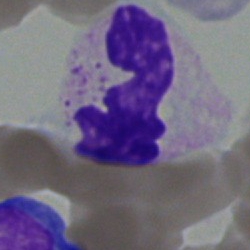

Classification: neutrophil (segmented).